Peripheral blood smear
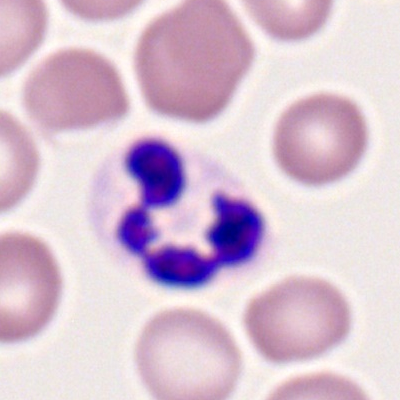

Cell type: neutrophil (segmented).